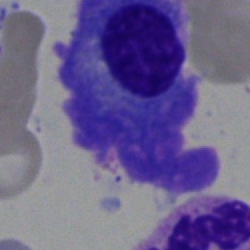 Morphological class = plasma cell.